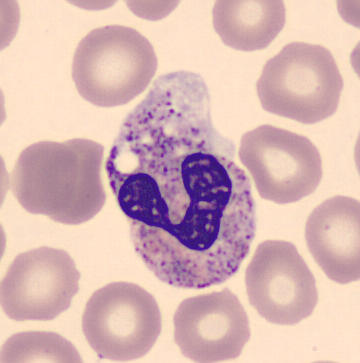
Morphology → neutrophil (segmented). Image: Peripheral blood smear.